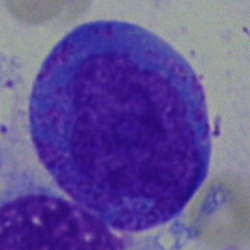

Morphology → promyelocyte.